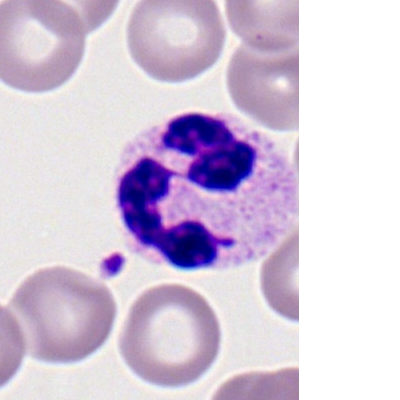Cell: neutrophil (segmented).